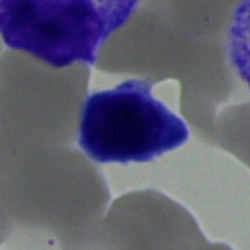
Classification = lymphocyte.